250 by 250 pixels · bone marrow aspirate smear.
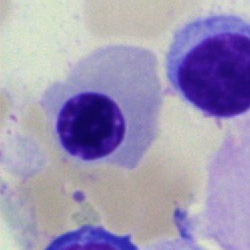
Morphology consistent with an erythroblast.